Peripheral blood smear — 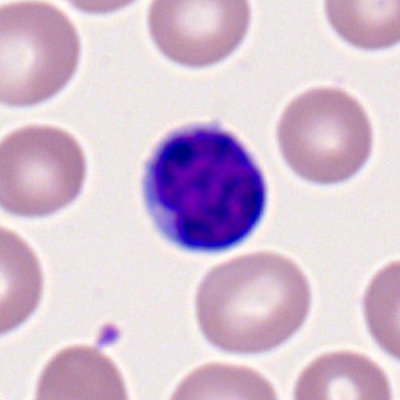 This is a lymphocyte.